Bone marrow aspirate smear: 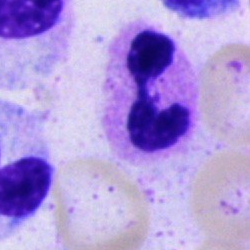
A polymorphonuclear neutrophil.